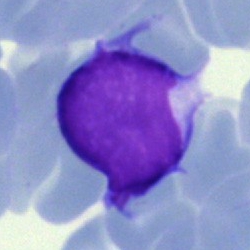Morphological class — lymphocyte.